400×400 px. Peripheral blood film. 100× oil immersion
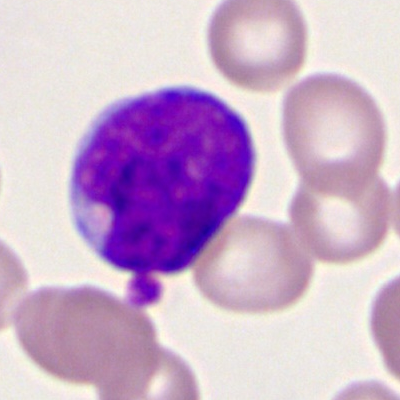 Morphology consistent with a myeloid blast.